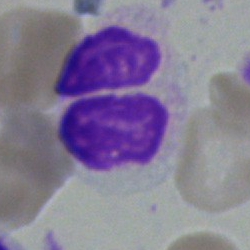
A polymorphonuclear neutrophil on a bone marrow smear.